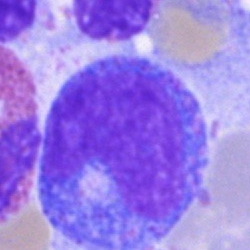
Specimen: bone marrow smear.
Morphological class: progranulocyte.